Bone marrow smear: 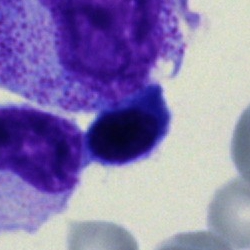 Specimen: bone marrow smear.
Cell: lymphocyte.
Lineage: lymphoid.